Brightfield microscopy, 40× oil immersion · bone marrow aspirate smear
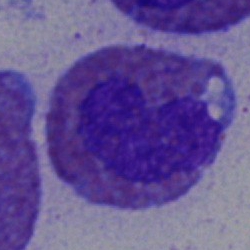
Impression — eosinophilic granulocyte.